250×250; bone marrow smear.
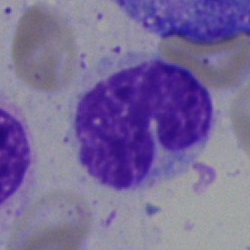
Cell at the center identified as a monocyte.